Bone marrow smear · cropped around one cell.
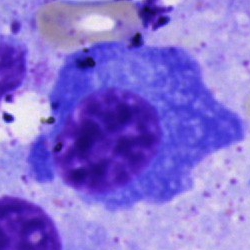

Q: Which cell type is shown here?
A: Plasma cell.